Bone marrow aspirate smear · field centered on one cell · image size 250×250 — 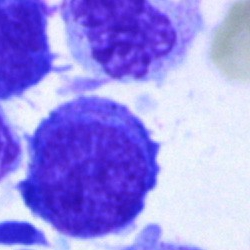
Cell = blast cell.